Brightfield, 40× oil-immersion objective; single-cell crop; bone marrow smear: 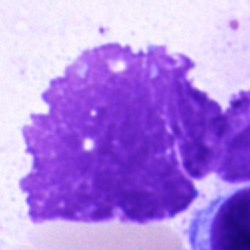
Impression — artefact.